Bone marrow smear; cell of interest centered in the field.
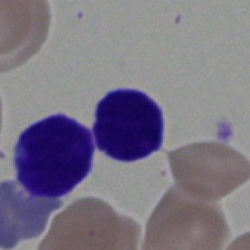Q: What type of cell is this?
A: Lymphocyte.